Single-cell crop · bone marrow smear.
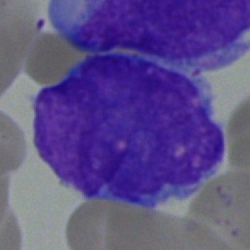
Impression → blast.